Pappenheim-stained; bone marrow smear
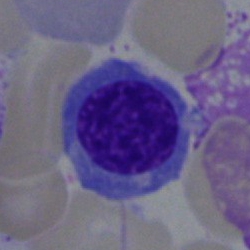
Cell — nucleated red blood cell.